Bone marrow aspirate smear.
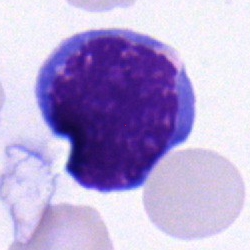
Morphological class: lymphocyte.